Peripheral blood film:
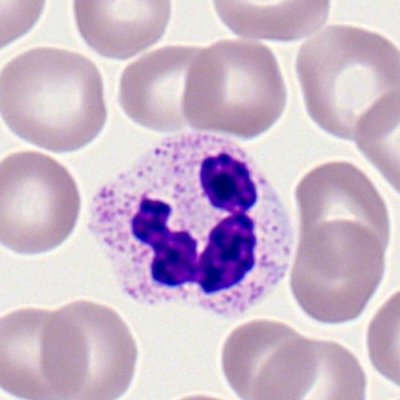

Cell type: segmented neutrophil.